Bone marrow aspirate smear — 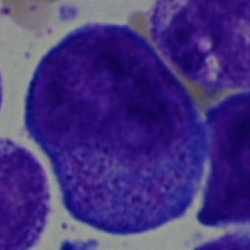
Progranulocyte.